Bone marrow smear
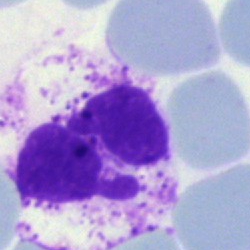 Showing an artifact.